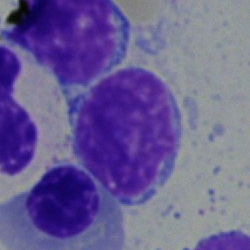The cell type is lymphocyte.